Bone marrow aspirate smear:
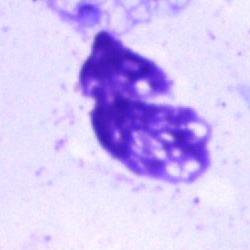
Specimen: bone marrow smear.
Cell type: artifact.